250×250 px. Bone marrow smear:
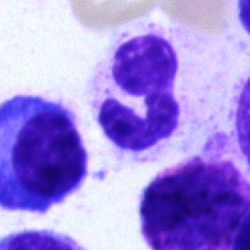

{"cell_type": "polymorphonuclear neutrophil", "lineage": "myeloid"}